Bone marrow aspirate smear. 250×250. Pappenheim-stained — 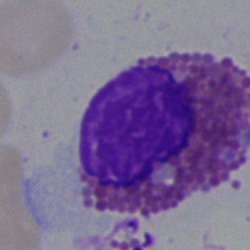 Q: Which cell type is shown here?
A: This is an eosinophilic granulocyte.